Bone marrow aspirate smear
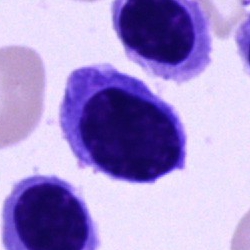
Classification: normoblast.